Bone marrow smear:
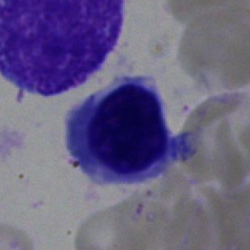 The cell type is nucleated red blood cell.